Bone marrow smear. 250×250 px: 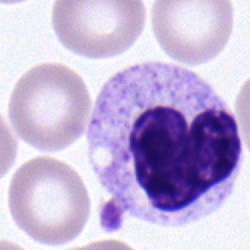The cell shown is a band-form neutrophil.